Bone marrow smear
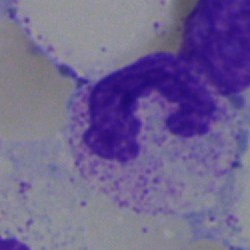 Specimen: bone marrow smear.
Classification: polymorphonuclear neutrophil.
Lineage: myeloid.